Bone marrow aspirate smear.
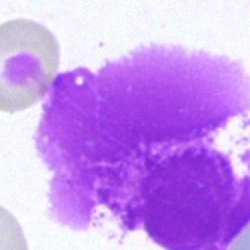

Specimen: bone marrow smear.
Cell: artifact.